Bone marrow aspirate smear · MGG-stained — 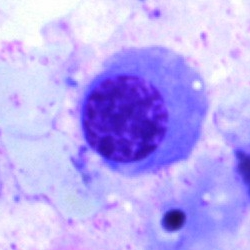
Nucleated red blood cell.